Bone marrow smear — 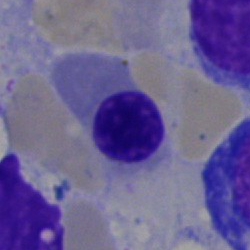

Morphology → normoblast.